Bone marrow smear
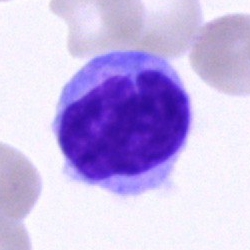{"cell_type": "lymphocyte", "lineage": "lymphoid"}